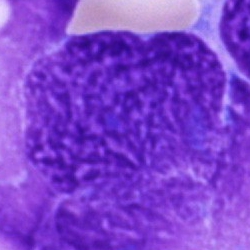
The cell type is artifact.